Bone marrow aspirate smear
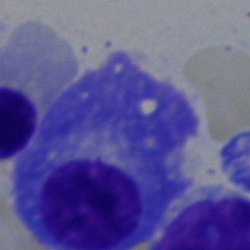
Cell: plasma cell.